Image size 400×400 · peripheral blood film · cell of interest centered in the field:
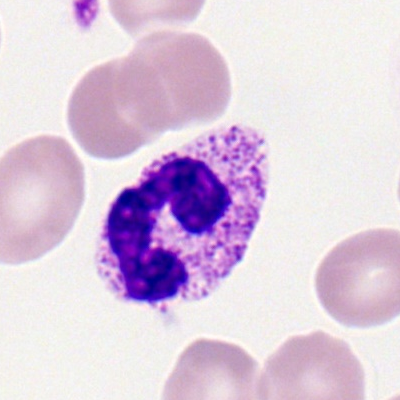

Q: What type of cell is this?
A: A polymorphonuclear neutrophil.